MGG-stained; bone marrow smear; field centered on one cell: 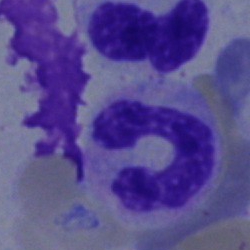
Morphology → polymorphonuclear neutrophil.